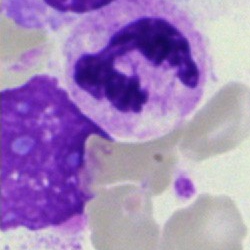Showing a polymorphonuclear neutrophil.